Field centered on one cell. Bone marrow aspirate smear.
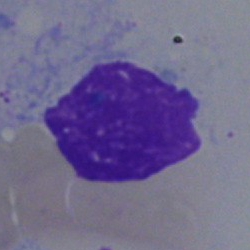

Specimen: bone marrow aspirate smear.
Morphological class: artifact.